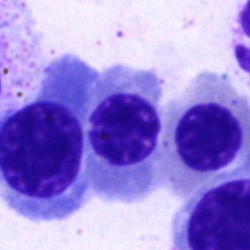

{"cell_type": "erythroblast", "lineage": "erythroid"}